Field centered on one cell · bone marrow aspirate smear — 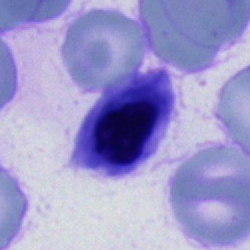

Q: Identify the cell.
A: A nucleated red cell.